Bone marrow aspirate smear: 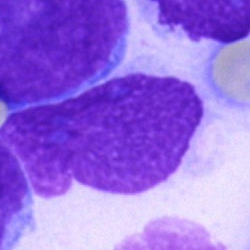
Impression — blast.